Bone marrow smear.
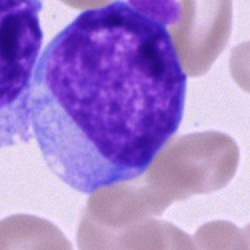The morphological class is blast cell.